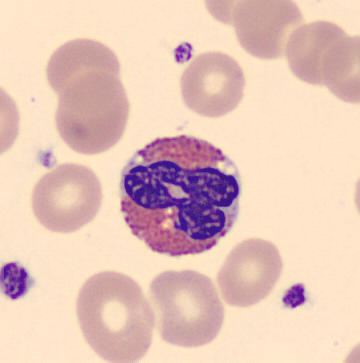 An eosinophilic granulocyte on a peripheral blood smear.